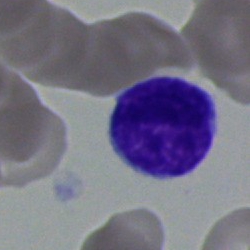The morphological class is lymphocyte.